Bone marrow smear. 250×250 px
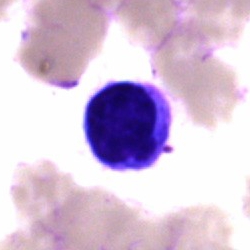 Specimen: bone marrow smear.
Cell type: lymphocyte.
Lineage: lymphoid.